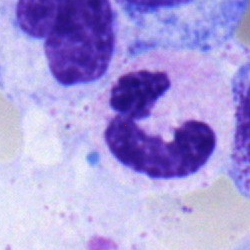
Cell — polymorphonuclear neutrophil.